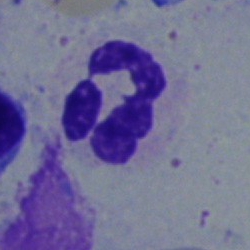Bone marrow smear showing a polymorphonuclear neutrophil.